Field centered on one cell. May-Grünwald-Giemsa stain. Bone marrow smear.
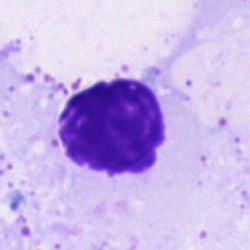
Cell — artifact.